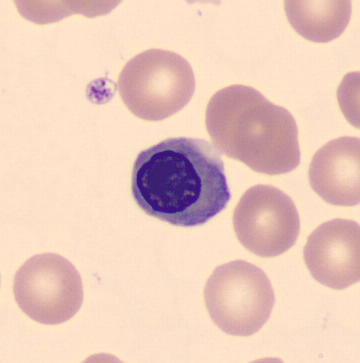
Erythroblast.